Bone marrow aspirate smear.
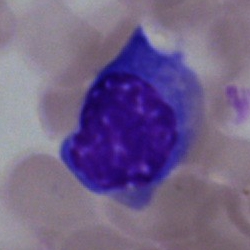
{"cell_type": "unidentifiable cell"}